Bone marrow smear — 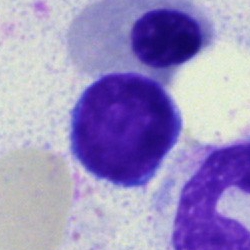
A lymphocyte.